Bone marrow smear:
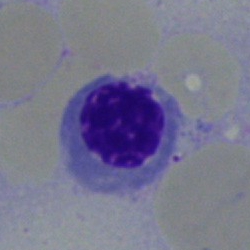

Cell: nucleated red blood cell.